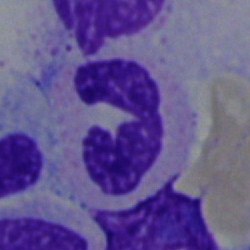 A segmented neutrophil on a bone marrow smear.